250×250 · bone marrow smear · 40× objective, oil immersion
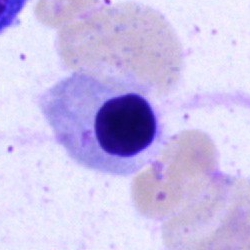 Morphology — erythroblast.